Single-cell crop; bone marrow aspirate smear — 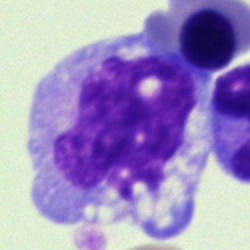Q: What is the morphological classification of this cell?
A: This is a monocyte.